Bone marrow smear
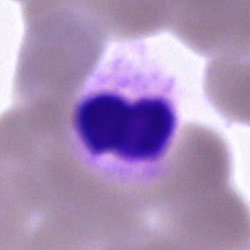 Morphology consistent with a neutrophil (segmented).